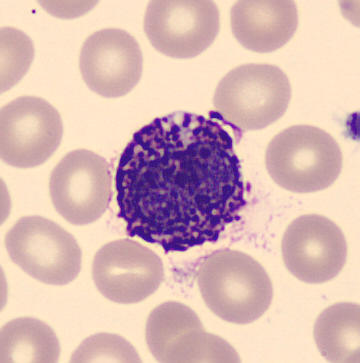 Cell type: basophilic granulocyte. Peripheral blood smear.